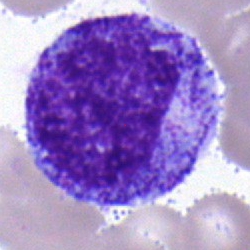 Cell type = progranulocyte.